Brightfield microscopy, 40× oil immersion · bone marrow smear · 250×250: 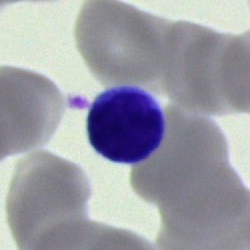
Lymphocyte.